Bone marrow smear. 250×250. 40× objective, oil immersion
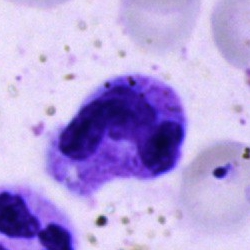

Morphology — segmented neutrophil.